Image size 250×250; bone marrow smear; May-Grünwald-Giemsa stain — 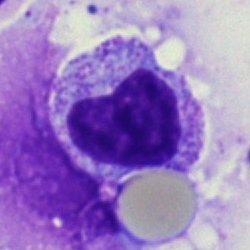 An artefact.